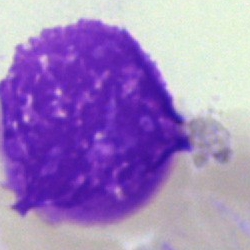
An artifact on a bone marrow smear.